Bone marrow aspirate smear · cropped around one cell:
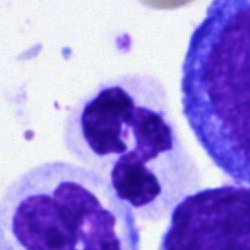Specimen: bone marrow smear.
Cell type: neutrophil (segmented).
Lineage: myeloid.